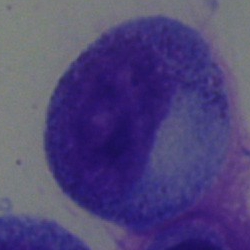The classification is progranulocyte.